250×250 px; brightfield, 40× oil-immersion objective; bone marrow aspirate smear — 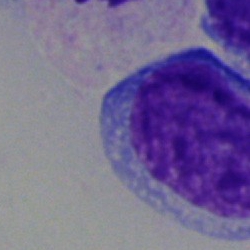Morphology consistent with a blast.